Pappenheim-stained · 40× objective, oil immersion · bone marrow aspirate smear.
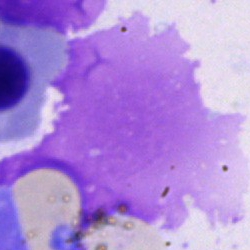 {"cell_type": "artefact"}